Image size 250×250 · bone marrow smear: 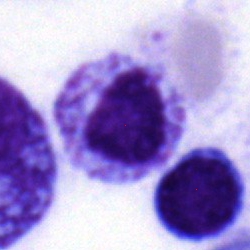
Cell at the center identified as a myelocyte.